Bone marrow aspirate smear. Field centered on one cell
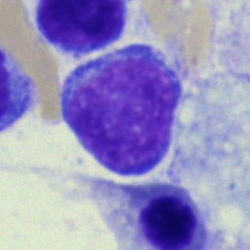 Morphology consistent with a lymphocyte.